Bone marrow smear.
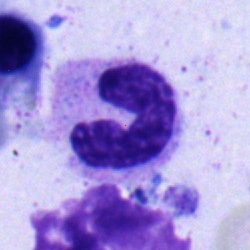 Specimen: bone marrow aspirate smear.
Cell: band neutrophil.
Lineage: myeloid.